Bone marrow smear · Pappenheim-stained:
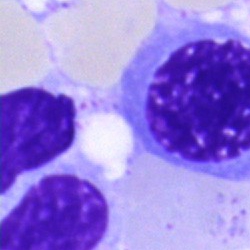 Classification — unidentifiable cell.